Bone marrow smear · single-cell crop · Pappenheim-stained: 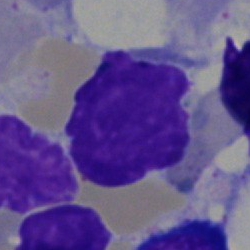 Specimen: bone marrow smear.
Classification: artifact.